May-Grünwald-Giemsa stain; bone marrow aspirate smear.
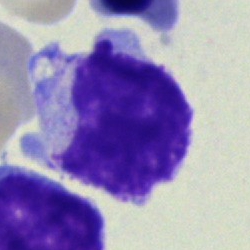
Morphology consistent with an unidentifiable cell.